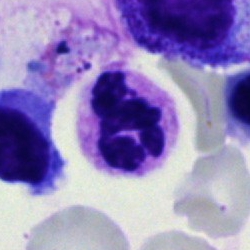

Morphological class — neutrophil (segmented).